Bone marrow aspirate smear. Cropped around one cell — 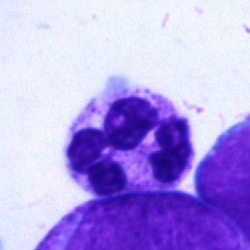

Q: What cell is this?
A: A polymorphonuclear neutrophil.